May-Grünwald-Giemsa stain · bone marrow aspirate smear.
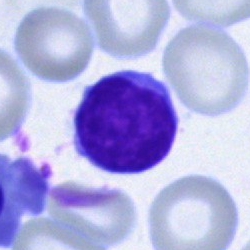
Q: Which cell type is shown here?
A: This is a lymphocyte.